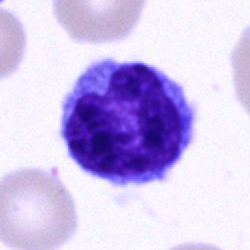 Q: Identify the cell.
A: Lymphocyte.